Bone marrow aspirate smear: 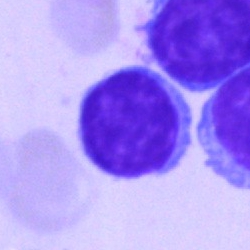 The classification is lymphocyte.